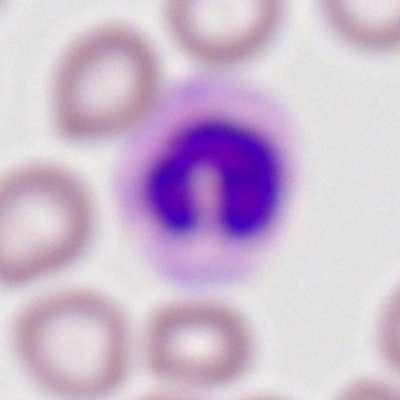 Cell = neutrophil (segmented).